Bone marrow smear; 250×250 px.
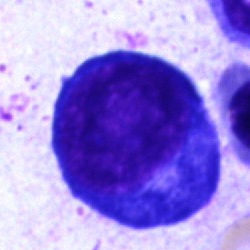Cell type = pronormoblast.